Bone marrow aspirate smear; image size 250×250
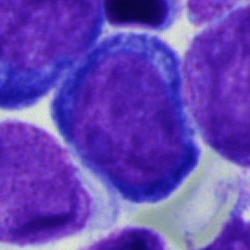

Cell at the center identified as a pronormoblast.